Bone marrow smear; 250×250 px.
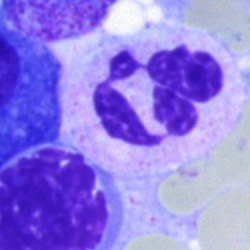 Q: What is the morphological classification of this cell?
A: This is a segmented neutrophil.